Bone marrow aspirate smear
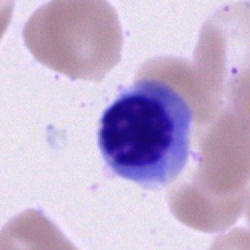

The cell type is erythroblast.